Bone marrow smear. 250 by 250 pixels. Brightfield, 40× oil-immersion objective — 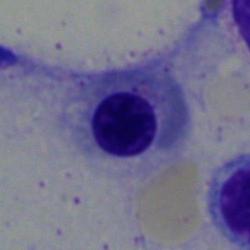The morphological class is nucleated red cell.